Bone marrow smear
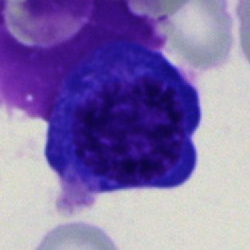

Morphology consistent with a nucleated red blood cell.